Bone marrow aspirate smear — 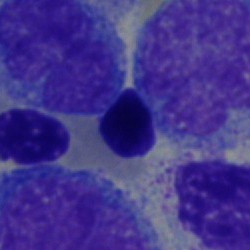

The cell shown is a normoblast.